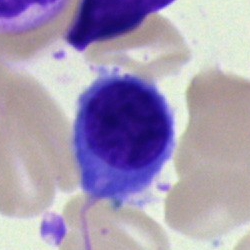
Q: What is shown here?
A: It is a nucleated red blood cell.